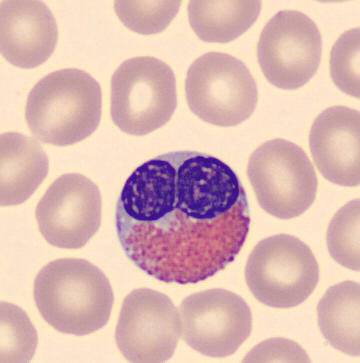Morphology consistent with an eosinophilic granulocyte.
Acquisition: Peripheral blood smear.